Single-cell crop · brightfield, 40× oil-immersion objective · bone marrow smear
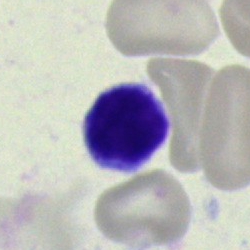

Cell: lymphocyte.